Bone marrow smear.
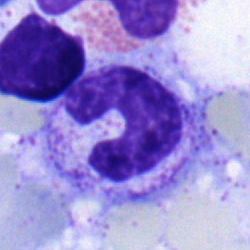
Morphology consistent with a stab cell.